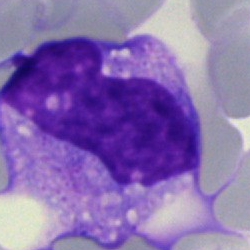

Impression → monocyte.